Bone marrow aspirate smear · brightfield, 40× oil-immersion objective.
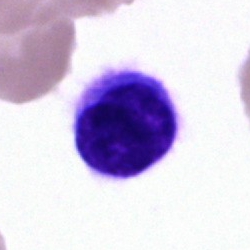
Q: What is shown here?
A: This is a lymphocyte.